Bone marrow smear.
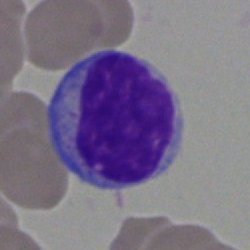Q: Identify the cell.
A: A lymphocyte.